Bone marrow smear
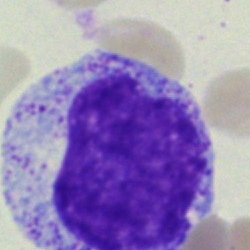Impression → myelocyte.